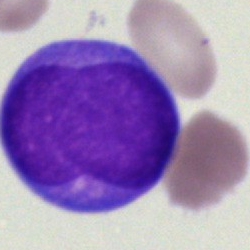Classification — blast.